250 by 250 pixels; bone marrow aspirate smear: 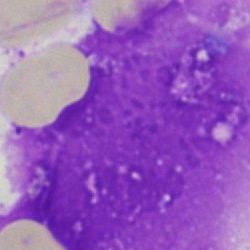{"cell_type": "artifact"}